Bone marrow smear:
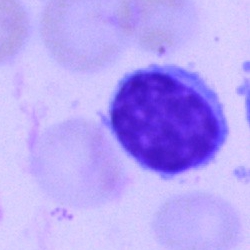

Specimen: bone marrow aspirate smear.
Cell: lymphocyte.
Lineage: lymphoid.